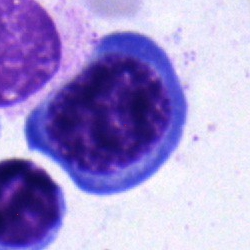
Q: What cell is this?
A: This is a plasmacyte.